Field centered on one cell. Bone marrow smear
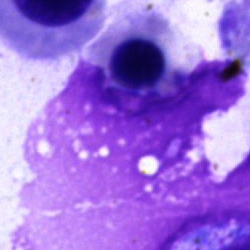 Morphology → artefact.